250×250 px. Bone marrow aspirate smear:
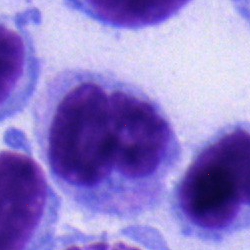
A monocyte.